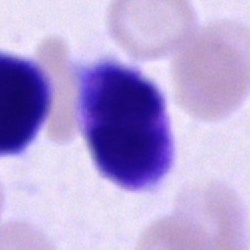

Q: What is the morphological classification of this cell?
A: An unidentifiable cell.